Cell of interest centered in the field; MGG-stained; bone marrow aspirate smear
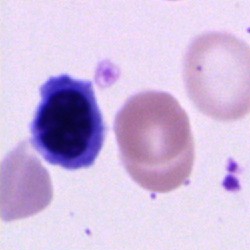 Morphology consistent with a nucleated red cell.